Pappenheim-stained. Bone marrow smear:
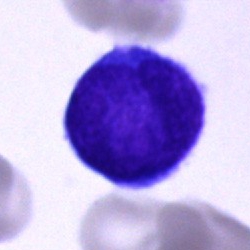 A blast cell.